Bone marrow aspirate smear — 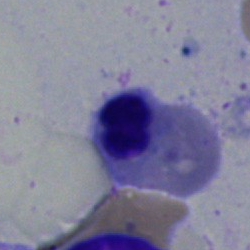Specimen: bone marrow aspirate smear.
Classification: nucleated red blood cell.